Image size 250×250; bone marrow aspirate smear.
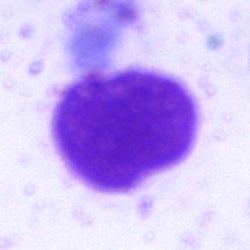
Showing an artifact.